Peripheral blood film; Romanowsky-type stain: 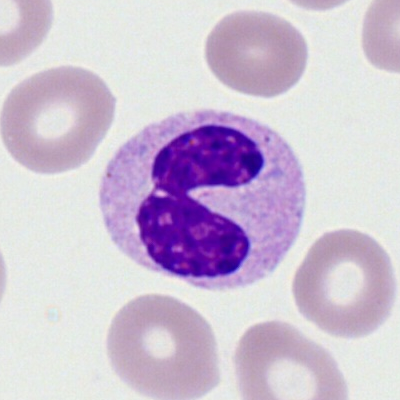
The classification is segmented neutrophil.